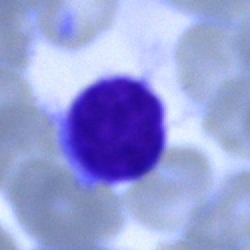
Impression — lymphocyte.